Pappenheim-stained. Bone marrow smear:
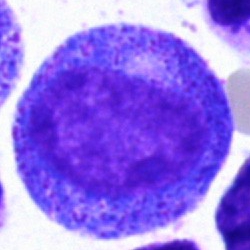Showing a promyelocyte.